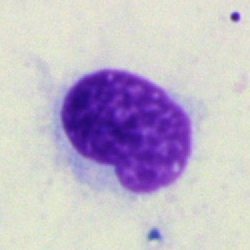

Cell type — hairy cell.